250 by 250 pixels; brightfield microscopy, 40× oil immersion; bone marrow smear:
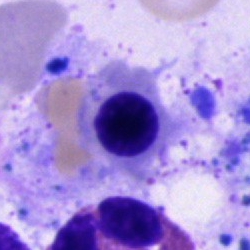
Impression — nucleated red blood cell.